Bone marrow smear · cropped around one cell · 250 by 250 pixels
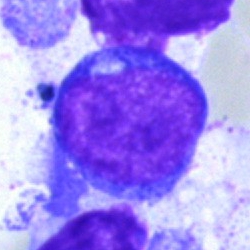

Morphology — blast cell.